Cropped around one cell · bone marrow aspirate smear — 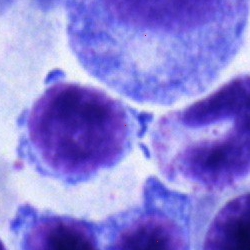
Q: What cell is this?
A: Lymphocyte.